May-Grünwald-Giemsa stain; 40× objective, oil immersion; bone marrow smear: 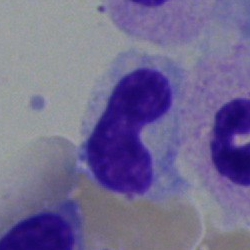
Specimen: bone marrow smear.
Cell type: band-form neutrophil.
Lineage: myeloid.